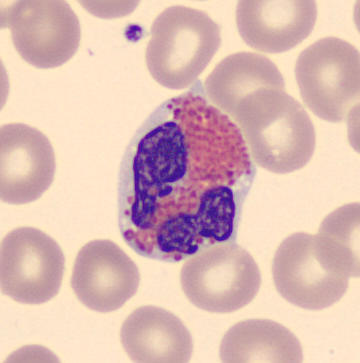
Q: What type of cell is this?
A: This is an eosinophilic granulocyte.
Acquisition: Peripheral blood smear.